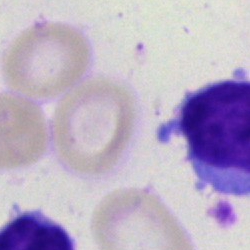Cell type — lymphocyte.